Bone marrow smear: 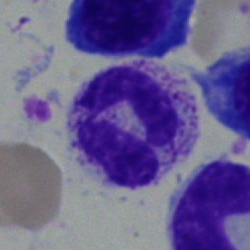
Q: What is the morphological classification of this cell?
A: Segmented neutrophil.